Bone marrow aspirate smear; cropped around one cell; 250 by 250 pixels
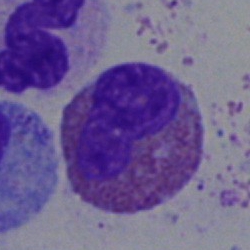
Q: Which cell type is shown here?
A: Eosinophilic granulocyte.